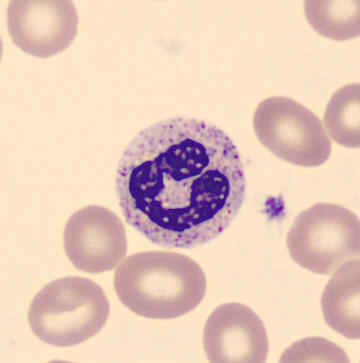Peripheral blood film. Field centered on one cell.
Cell: band neutrophil.